Bone marrow smear
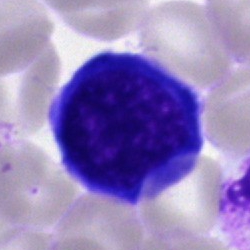Q: Identify the cell.
A: This is a nucleated red blood cell.